Bone marrow aspirate smear — 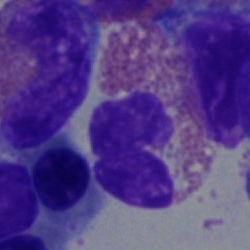
Cell type — eosinophil.